Bone marrow smear.
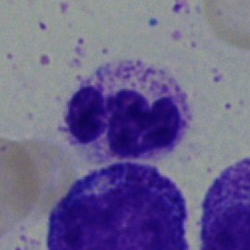

The cell shown is a neutrophil (segmented).